Bone marrow smear; May-Grünwald-Giemsa/Pappenheim stain:
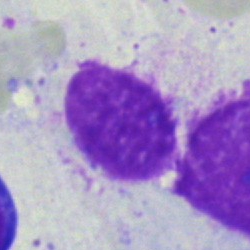
{"cell_type": "artifact"}